Bone marrow aspirate smear; 250×250 px
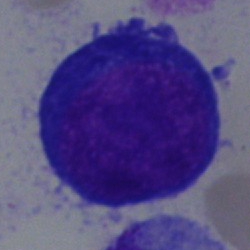 Q: What cell is this?
A: A nucleated red cell.